Field centered on one cell. Bone marrow aspirate smear: 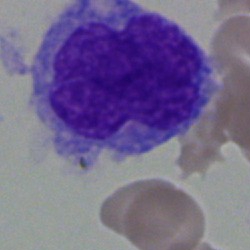 {"cell_type": "monocyte", "lineage": "myeloid"}